Bone marrow smear — 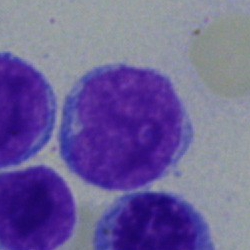 Classification = blast cell.